Cropped around one cell · bone marrow aspirate smear · 250×250:
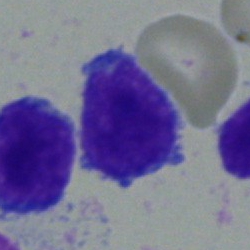 Cell type = blast.